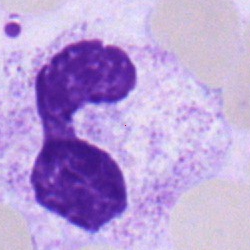
Cell at the center identified as a polymorphonuclear neutrophil.